40× objective, oil immersion · bone marrow smear — 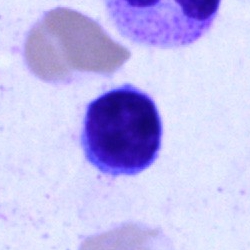Cell: lymphocyte.